Bone marrow aspirate smear; 250 by 250 pixels — 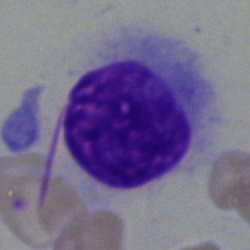

Impression — hairy cell.